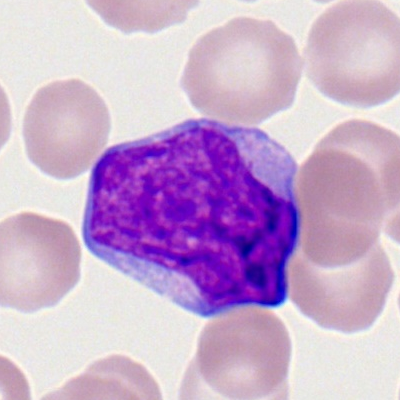

Morphology consistent with a myeloid blast.